Brightfield, 100× oil-immersion objective · 400 by 400 pixels · peripheral blood smear
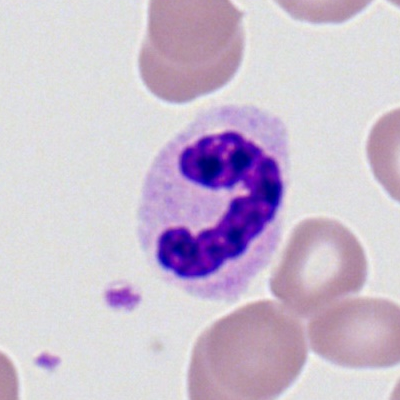
Classification — segmented neutrophil.